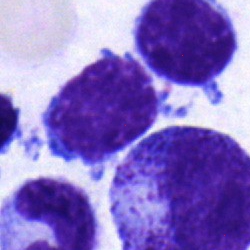 Cell: lymphocyte.